Bone marrow aspirate smear:
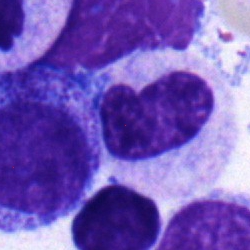Classification = metamyelocyte.